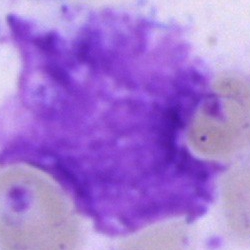Single-cell crop from a bone marrow smear: artefact.